Bone marrow aspirate smear:
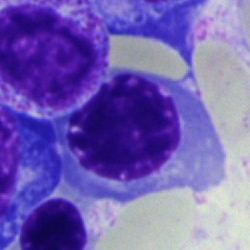Showing a nucleated red cell.